Cell of interest centered in the field; peripheral blood film; Romanowsky-type stain: 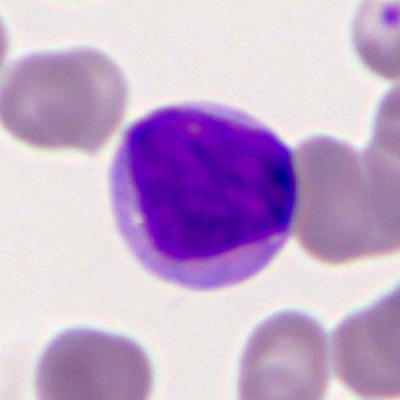The cell shown is a myeloid blast.